May-Grünwald-Giemsa stain. Bone marrow aspirate smear. Cropped around one cell.
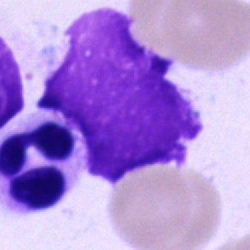

Morphological class — artifact.